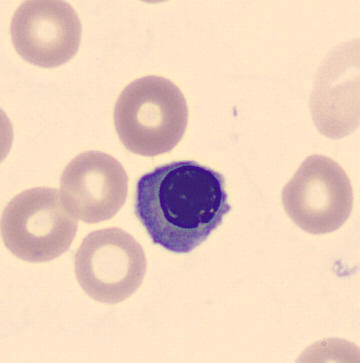

Specimen: peripheral blood film.
Cell: normoblast.